Bone marrow aspirate smear:
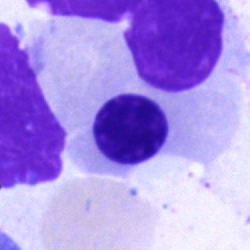 Cell at the center identified as an erythroblast.